Bone marrow aspirate smear.
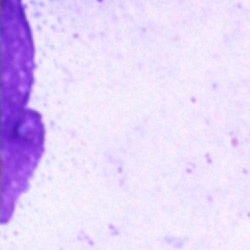Q: What is shown here?
A: It is an artifact.